Bone marrow smear — 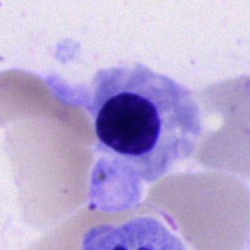 Morphology → normoblast.